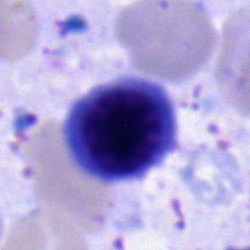
Morphological class — erythroblast.